Bone marrow aspirate smear — 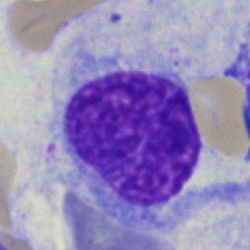

Q: What is shown here?
A: An artefact.